Bone marrow smear: 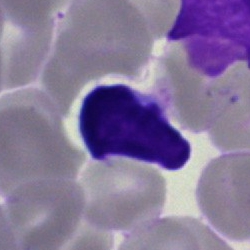
The morphological class is lymphocyte.